250 by 250 pixels; cropped around one cell; bone marrow aspirate smear:
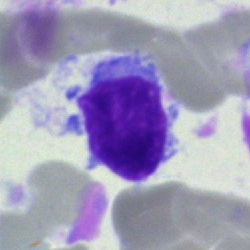{"cell_type": "lymphocyte"}